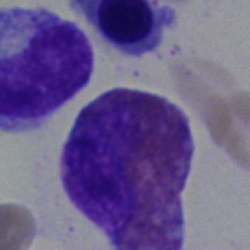Cell = eosinophil.